40× oil immersion; bone marrow aspirate smear; May-Grünwald-Giemsa stain — 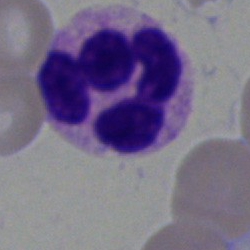Q: What is the morphological classification of this cell?
A: Neutrophil (segmented).